Bone marrow aspirate smear; May-Grünwald-Giemsa/Pappenheim stain
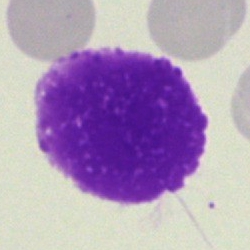 The cell shown is an artifact.